Pappenheim-stained. Bone marrow smear. Cell of interest centered in the field — 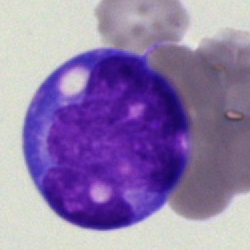
The cell shown is a blast.